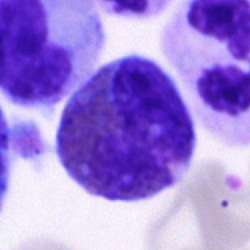Impression — eosinophil.